Bone marrow aspirate smear; 40× oil immersion; cell of interest centered in the field: 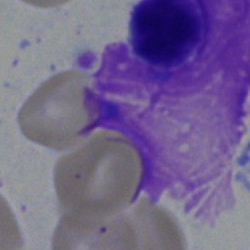Q: What type of cell is this?
A: It is a lymphocyte.